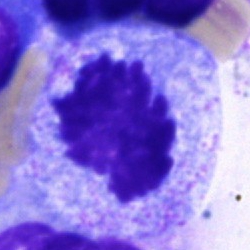

Promyelocyte.